Bone marrow smear.
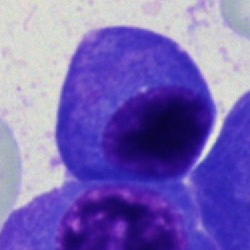Cell type: plasmacyte.